Peripheral blood smear — 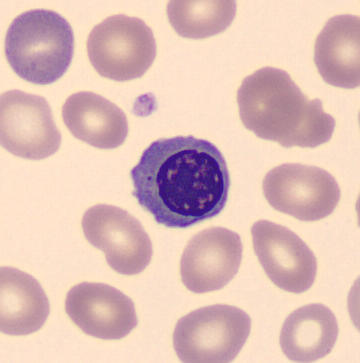 Impression → normoblast.